40× objective, oil immersion. MGG-stained. Bone marrow smear.
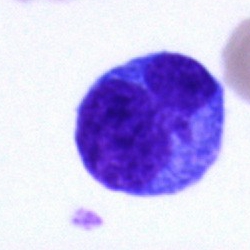
Morphology consistent with a blast cell.